Image size 250×250; bone marrow aspirate smear; brightfield, 40× oil-immersion objective: 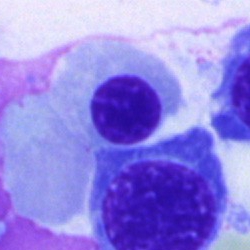This is a nucleated red cell.